Field centered on one cell. Peripheral blood film. 400×400 px — 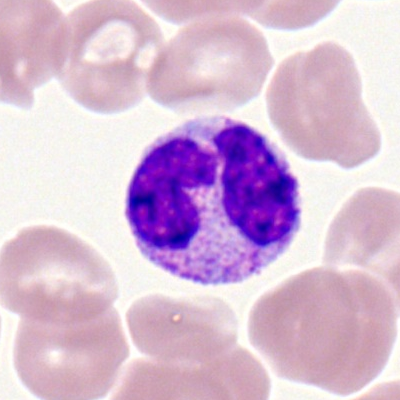

Q: Which cell type is shown here?
A: A neutrophil (segmented).